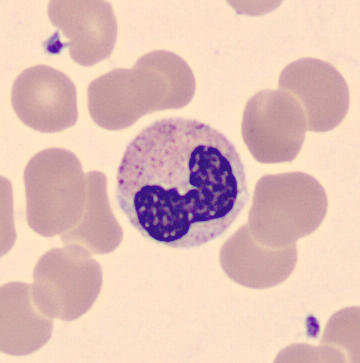 Q: What is the morphological classification of this cell?
A: It is a neutrophil (band).

Peripheral blood film · cell of interest centered in the field.